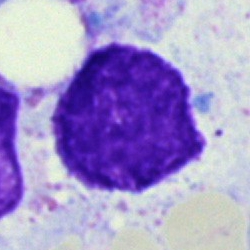 Specimen: bone marrow smear.
Cell type: artefact.